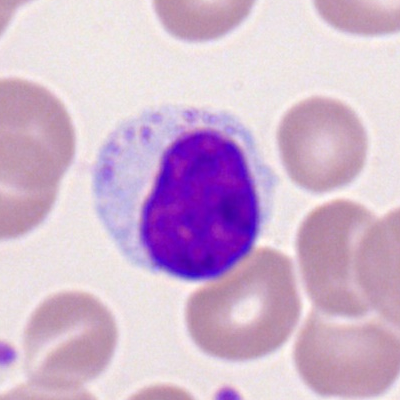Peripheral blood smear showing a lymphocyte.